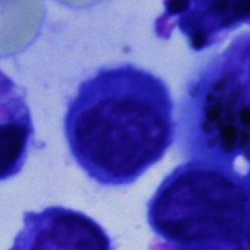 Cell type: normoblast.